Bone marrow smear · May-Grünwald-Giemsa/Pappenheim stain
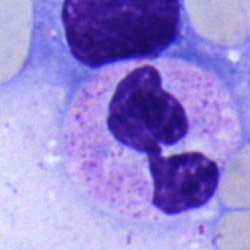

Specimen: bone marrow aspirate smear.
Cell: polymorphonuclear neutrophil.